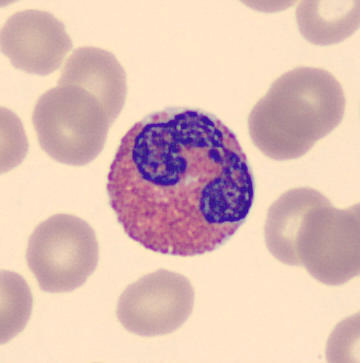 Eosinophilic granulocyte. May Grünwald-Giemsa stain; cropped around one cell; peripheral blood smear.